Bone marrow smear
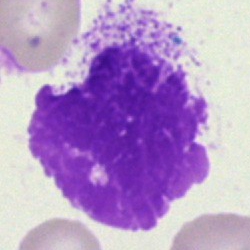

Specimen: bone marrow smear.
Cell type: artefact.